Single-cell crop · bone marrow aspirate smear · brightfield, 40× oil-immersion objective:
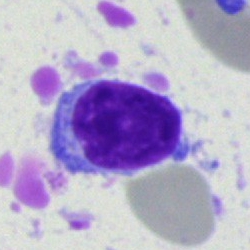 This is a lymphocyte.